Bone marrow aspirate smear: 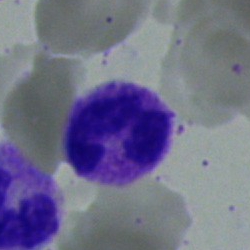 Impression — polymorphonuclear neutrophil.